Bone marrow smear. Single-cell crop — 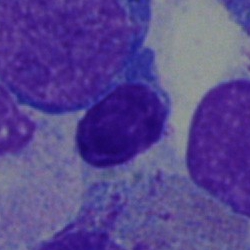

Specimen: bone marrow smear.
Classification: lymphocyte.
Lineage: lymphoid.